Image size 250×250 · brightfield microscopy, 40× oil immersion · bone marrow smear:
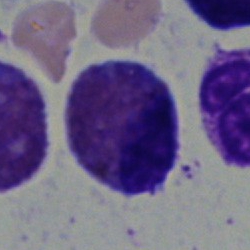Classification — eosinophil.